40× oil immersion · bone marrow aspirate smear — 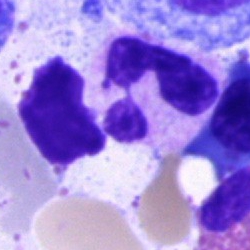

Specimen: bone marrow smear.
Morphological class: neutrophil (segmented).
Lineage: myeloid.